250×250; bone marrow aspirate smear; brightfield microscopy, 40× oil immersion — 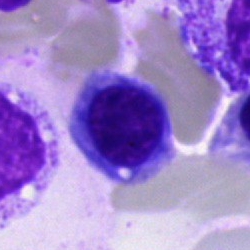
Specimen: bone marrow smear.
Cell type: nucleated red blood cell.
Lineage: erythroid.